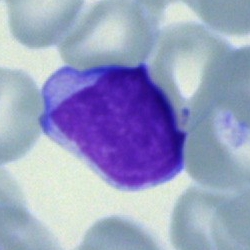 Specimen: bone marrow smear.
Cell type: lymphocyte.